Field centered on one cell · 250×250 · bone marrow smear:
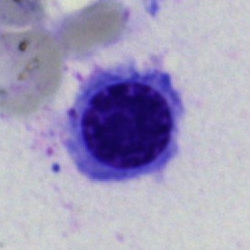 Q: Identify the cell.
A: This is an erythroblast.